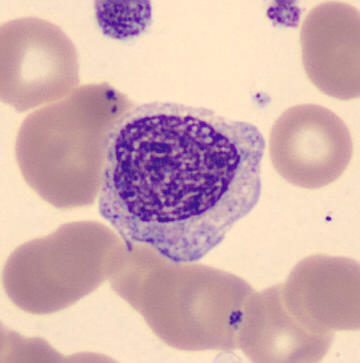
Cell at the center identified as a myelocyte.